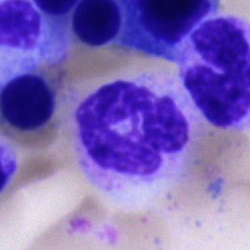{"cell_type": "segmented neutrophil"}